May-Grünwald-Giemsa stain; bone marrow aspirate smear.
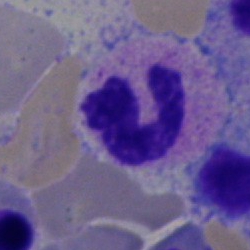
A polymorphonuclear neutrophil.